Cell of interest centered in the field; bone marrow smear.
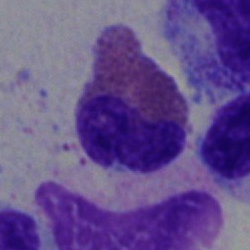Cell at the center identified as an eosinophil.